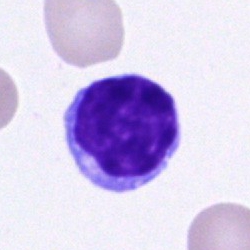 Specimen: bone marrow aspirate smear.
Cell type: lymphocyte.
Lineage: lymphoid.